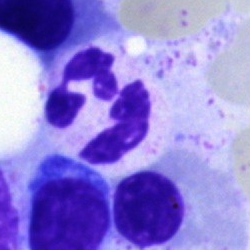Morphology → segmented neutrophil.